Bone marrow smear — 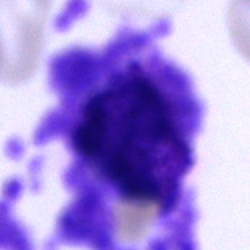
Specimen: bone marrow aspirate smear.
Morphological class: artifact.